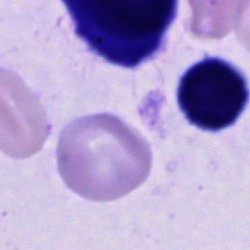

An unidentifiable cell on a bone marrow smear.